Bone marrow aspirate smear
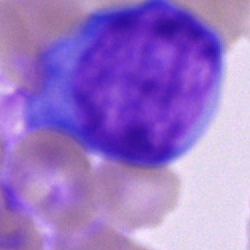
Morphology — blast.